Bone marrow aspirate smear:
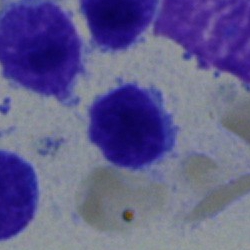

Specimen: bone marrow smear.
Cell type: lymphocyte.
Lineage: lymphoid.